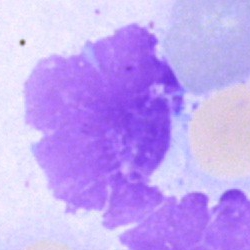

Bone marrow aspirate smear, cell at the center — artefact.